Bone marrow smear:
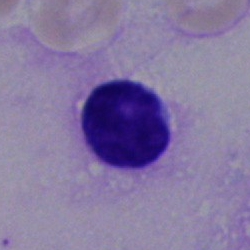 Cell at the center identified as a lymphocyte.